MGG-stained · single-cell crop · bone marrow smear: 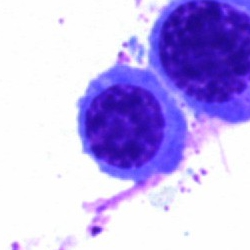
Q: Identify the cell.
A: Nucleated red cell.